250×250 px. Field centered on one cell. Bone marrow aspirate smear: 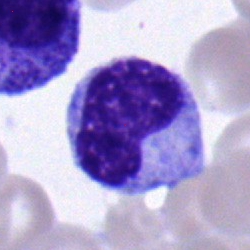
Showing a metamyelocyte.